Bone marrow smear.
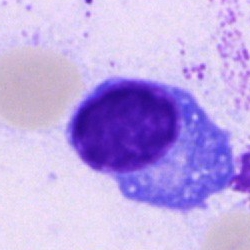Plasma cell.